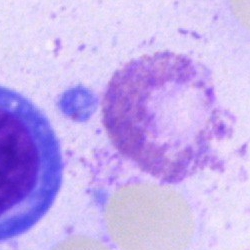 Q: What is shown here?
A: This is an artifact.